Bone marrow smear; 250×250 px: 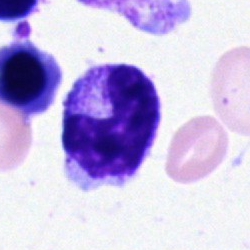 Showing a band-form neutrophil.